Bone marrow aspirate smear
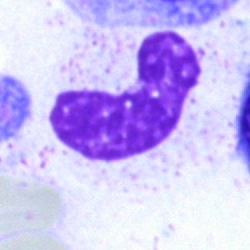
A band-form neutrophil.